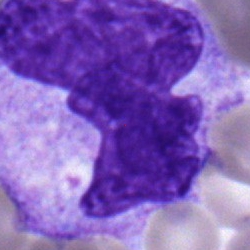
Morphology consistent with a monocyte.